Bone marrow smear; 40× oil immersion: 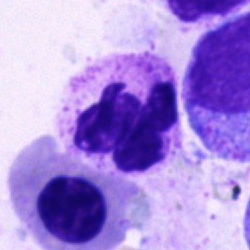Polymorphonuclear neutrophil.